Bone marrow aspirate smear. May-Grünwald-Giemsa/Pappenheim stain
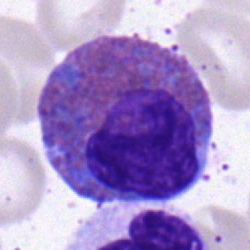Q: Which cell type is shown here?
A: This is an eosinophil.